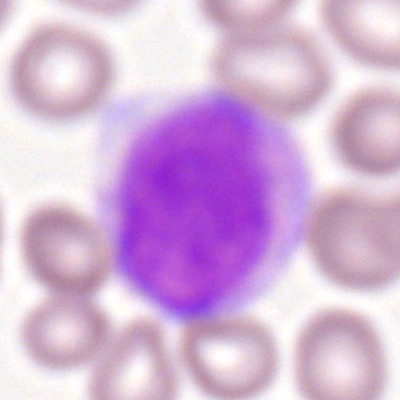 Classification — monocyte.